Imaged on a CellaVision DM96 analyser · peripheral blood film:
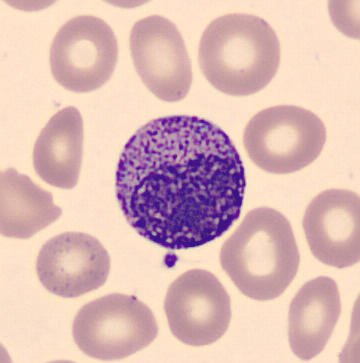 Classification = myelocyte.